Bone marrow smear — 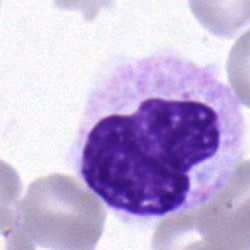 A neutrophil (segmented).